Bone marrow smear: 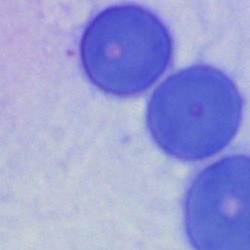 The cell is unidentifiable cell.